Bone marrow smear — 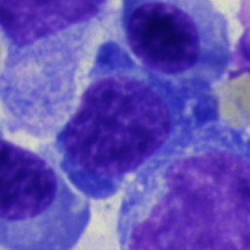
{"cell_type": "nucleated red blood cell"}